Brightfield, 100× oil-immersion objective; peripheral blood film; Romanowsky-type stain — 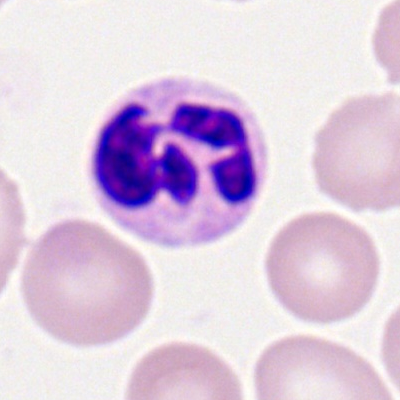

Specimen: peripheral blood film.
Morphological class: polymorphonuclear neutrophil.